Bone marrow aspirate smear:
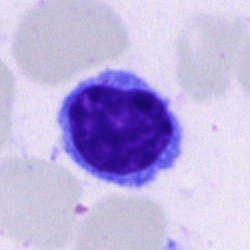Specimen: bone marrow smear.
Cell type: lymphocyte.
Lineage: lymphoid.